Bone marrow smear. Cropped around one cell: 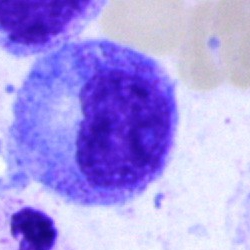
A promyelocyte.